Brightfield microscopy, 40× oil immersion; 250 by 250 pixels; bone marrow smear:
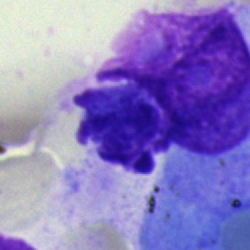
Impression → artifact.